Peripheral blood smear
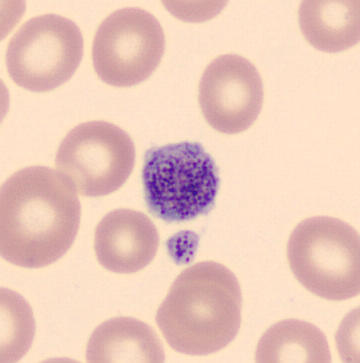Classification — platelet (thrombocyte).